Bone marrow aspirate smear.
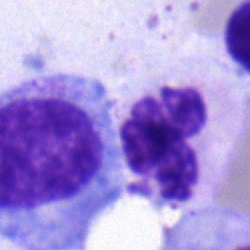

Specimen: bone marrow aspirate smear.
Classification: neutrophil (segmented).